Bone marrow smear · cell of interest centered in the field · 250×250
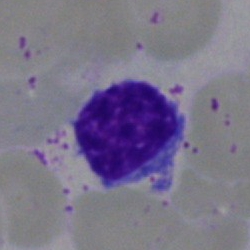Showing a lymphocyte.